Bone marrow aspirate smear.
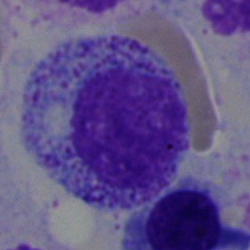

Morphology consistent with a promyelocyte.